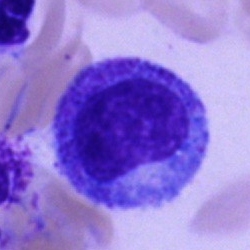 This is a promyelocyte.